250×250; MGG-stained; bone marrow smear:
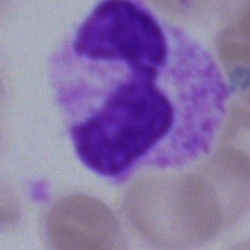
The cell is artifact.